250×250 px · brightfield microscopy, 40× oil immersion · bone marrow aspirate smear
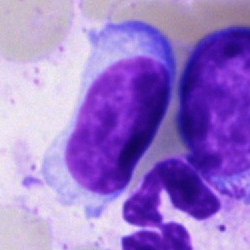

Showing a lymphocyte.